Brightfield microscopy, 40× oil immersion · bone marrow smear: 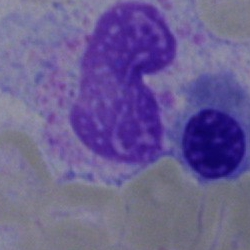Classification = neutrophil (band).